Brightfield, 40× oil-immersion objective. May-Grünwald-Giemsa/Pappenheim stain. Bone marrow aspirate smear.
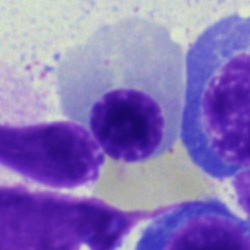
The cell type is nucleated red cell.